Bone marrow smear; Pappenheim-stained — 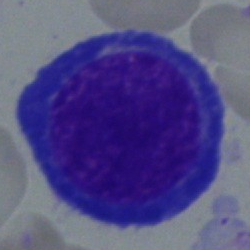 This is an erythroblast.